40× objective, oil immersion; bone marrow smear: 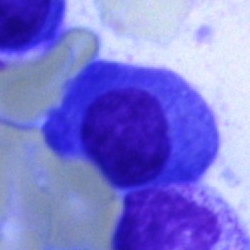
Classification = plasma cell.